Bone marrow aspirate smear · single-cell crop:
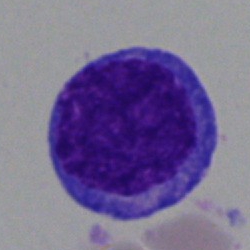
Cell at the center identified as a blast.